Peripheral blood film; Romanowsky stain: 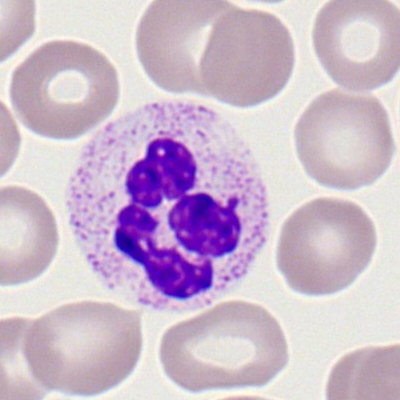

The cell shown is a segmented neutrophil.